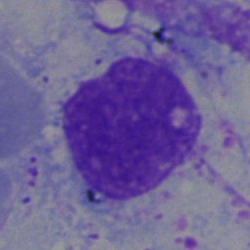 Bone marrow aspirate smear, cell at the center — artifact.